Peripheral blood film
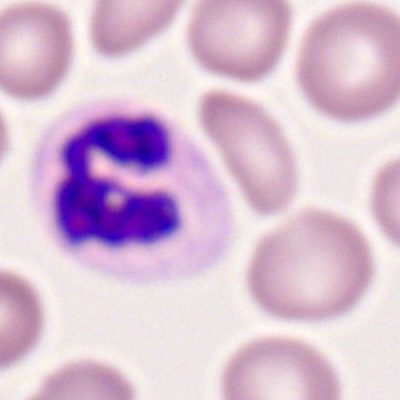
Q: What cell is this?
A: A neutrophil (segmented).